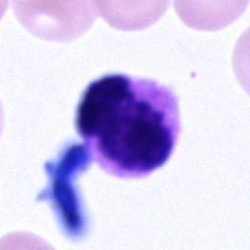

Q: What cell is this?
A: Neutrophil (segmented).